Image size 250×250; bone marrow smear: 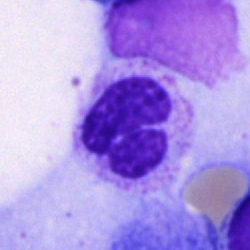 {"cell_type": "polymorphonuclear neutrophil"}